Image size 250×250; Pappenheim-stained; bone marrow aspirate smear: 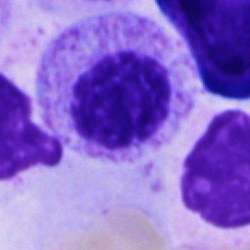

Cell — myelocyte.